Single-cell crop; peripheral blood film: 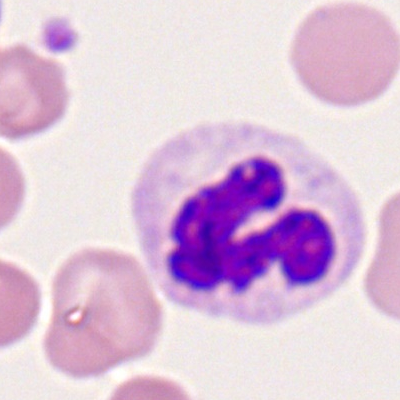The cell shown is a neutrophil (segmented).